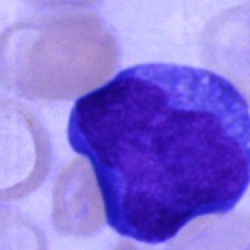 The cell shown is a blast.